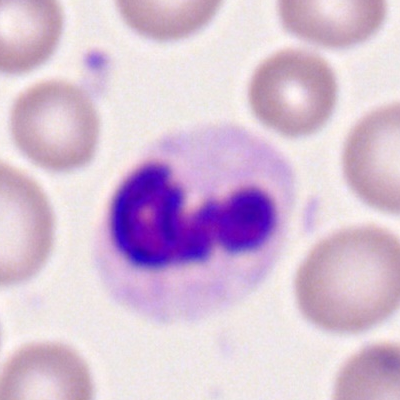Cell at the center identified as a segmented neutrophil.